Bone marrow aspirate smear; single-cell crop: 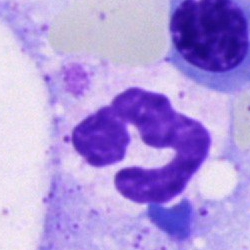 Morphological class: polymorphonuclear neutrophil.